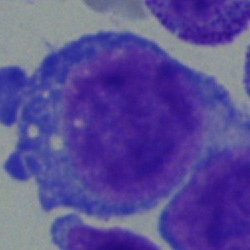

{"cell_type": "promyelocyte", "lineage": "myeloid"}